40× objective, oil immersion. Bone marrow aspirate smear. May-Grünwald-Giemsa stain:
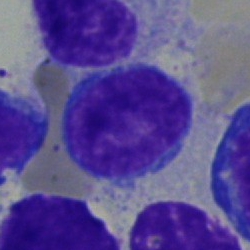
Specimen: bone marrow aspirate smear.
Cell: lymphocyte.
Lineage: lymphoid.